Bone marrow aspirate smear; May-Grünwald-Giemsa/Pappenheim stain
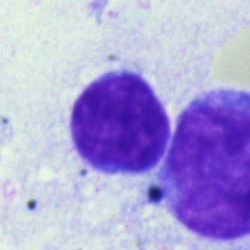

Morphology — lymphocyte.